Bone marrow smear — 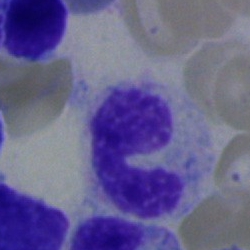

The classification is stab cell.